Bone marrow smear: 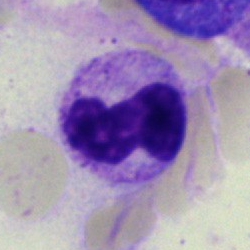Q: Identify the cell.
A: A neutrophil (band).